Image size 250×250; bone marrow aspirate smear.
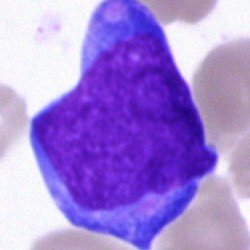 Q: What is shown here?
A: Blast cell.